Cropped around one cell; bone marrow aspirate smear: 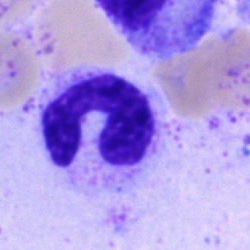
Impression → polymorphonuclear neutrophil.